250×250. Bone marrow smear: 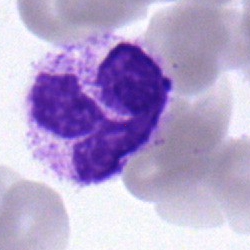

The cell is segmented neutrophil.